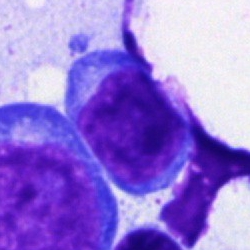

The morphological class is lymphocyte.